Bone marrow smear · MGG-stained.
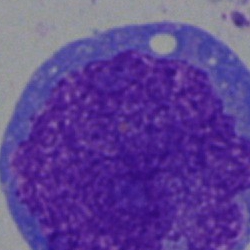

Cell = blast cell.